Bone marrow aspirate smear: 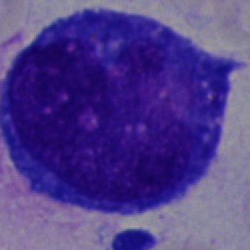
Specimen: bone marrow smear.
Morphological class: blast.